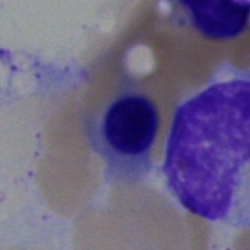

Q: What is the morphological classification of this cell?
A: Nucleated red blood cell.